Cell of interest centered in the field. Bone marrow smear:
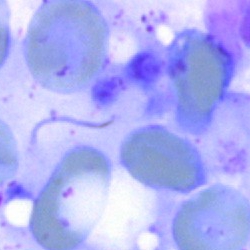Q: What is shown here?
A: This is an artifact.